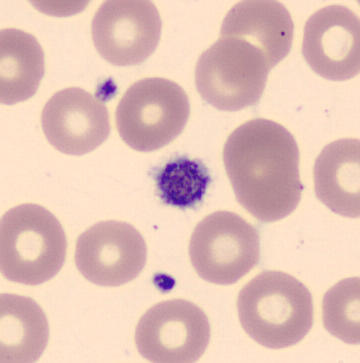

Specimen: peripheral blood film.
Cell type: platelet (thrombocyte).